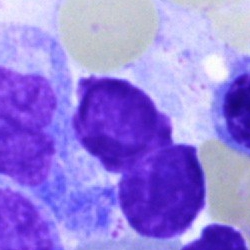Specimen: bone marrow aspirate smear.
Morphological class: artefact.